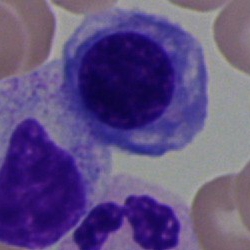

Classification — nucleated red blood cell.